Bone marrow aspirate smear · 40× oil immersion
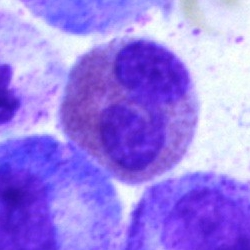

This is an eosinophilic granulocyte.